40× oil immersion. Bone marrow smear — 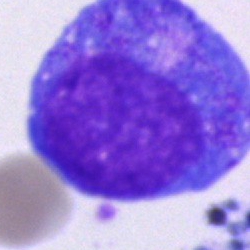

Specimen: bone marrow smear.
Cell: promyelocyte.
Lineage: myeloid.